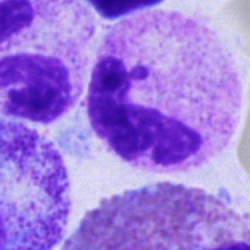 Specimen: bone marrow aspirate smear.
Classification: polymorphonuclear neutrophil.
Lineage: myeloid.